Bone marrow smear
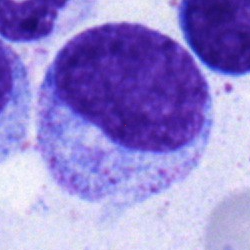

Impression → myelocyte.